Bone marrow aspirate smear — 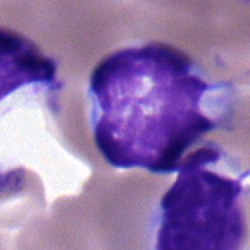
This is a lymphocyte.